Bone marrow smear — 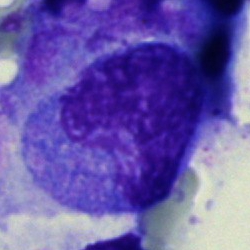
Impression → progranulocyte.